Single-cell crop · bone marrow aspirate smear
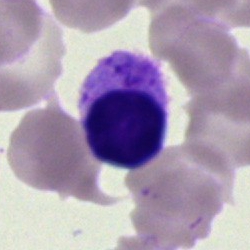 Specimen: bone marrow smear.
Classification: artefact.